250×250 px; May-Grünwald-Giemsa/Pappenheim stain; bone marrow smear:
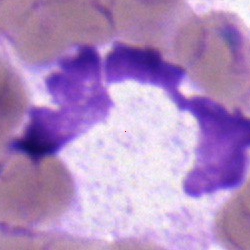
Cell at the center identified as a segmented neutrophil.